Bone marrow smear. Brightfield microscopy, 40× oil immersion — 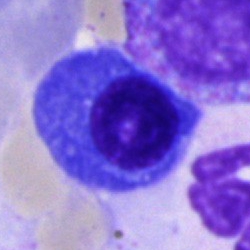
A plasma cell.